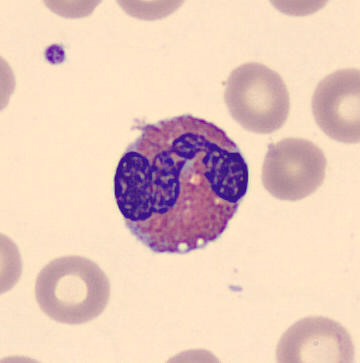 From a peripheral blood smear: an eosinophil.